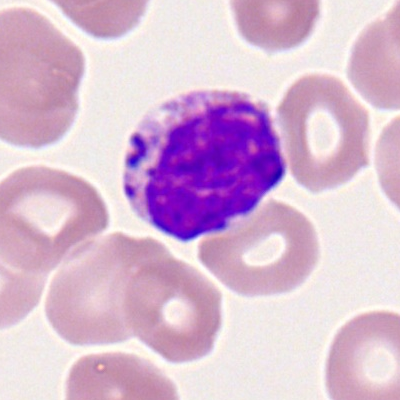 The cell type is segmented neutrophil.